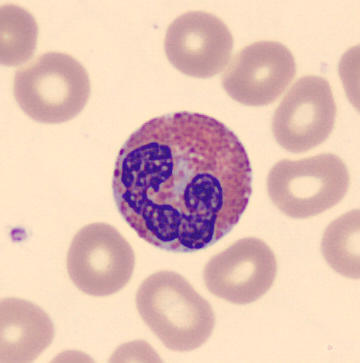Eosinophilic granulocyte.